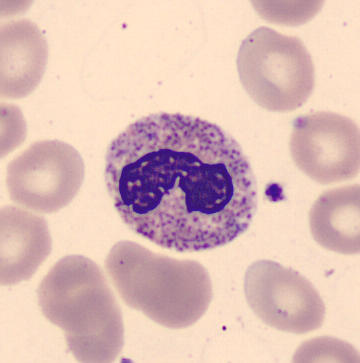

Stab cell.

Image: Peripheral blood smear.